Bone marrow smear: 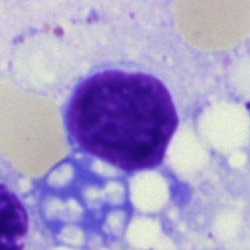 Specimen: bone marrow aspirate smear.
Classification: artefact.